Bone marrow aspirate smear. 40× oil immersion. Cell of interest centered in the field: 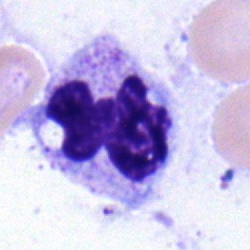 Impression — segmented neutrophil.